Peripheral blood smear: 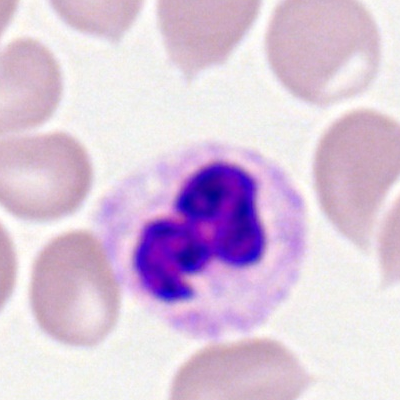 Specimen: peripheral blood film.
Cell type: neutrophil (segmented).
Lineage: myeloid.